Bone marrow aspirate smear: 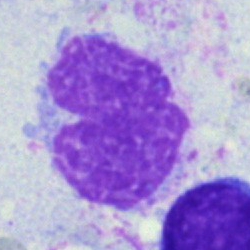

Specimen: bone marrow aspirate smear.
Cell: artefact.